Bone marrow smear — 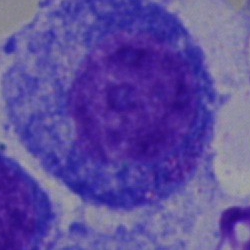

Morphology — progranulocyte.